May-Grünwald-Giemsa stain · bone marrow smear · 250 by 250 pixels
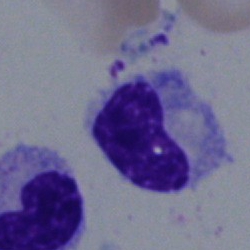 The cell shown is a band neutrophil.